40× objective, oil immersion. Bone marrow smear — 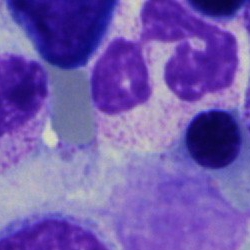Showing a segmented neutrophil.